Bone marrow smear
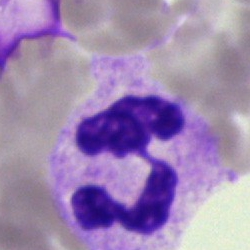 Cell at the center identified as a polymorphonuclear neutrophil.